Peripheral blood smear; automated cell imaging (CellaVision DM96): 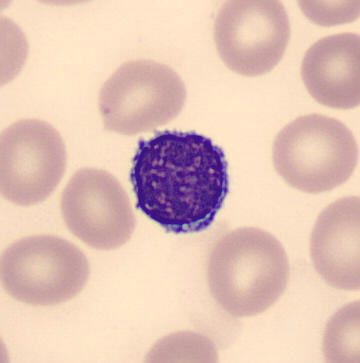
Morphology consistent with a lymphocyte.